Peripheral blood film; 100× oil immersion — 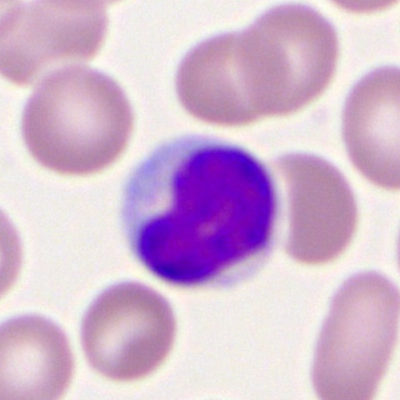 Q: What is the morphological classification of this cell?
A: This is a lymphocyte.